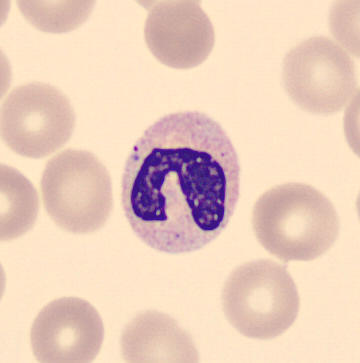 Specimen: peripheral blood smear.
Morphological class: neutrophil (band).